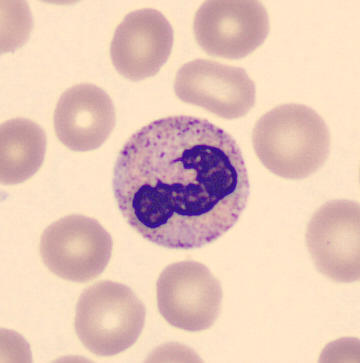The cell shown is a band-form neutrophil.